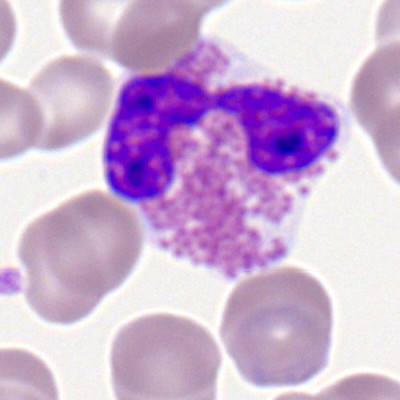{"cell_type": "eosinophil", "lineage": "myeloid"}